Bone marrow smear
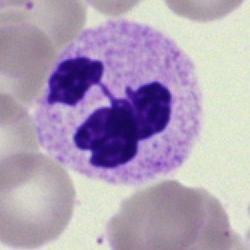
Showing a neutrophil (segmented).